Bone marrow smear; cropped around one cell:
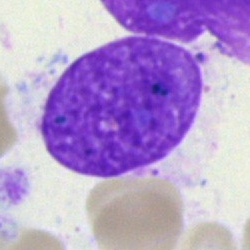 The cell shown is an artefact.